Pappenheim-stained; bone marrow aspirate smear — 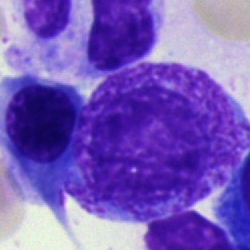

The cell shown is a myelocyte.